Bone marrow aspirate smear:
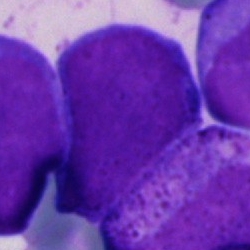Specimen: bone marrow aspirate smear.
Morphological class: blast cell.